Bone marrow smear:
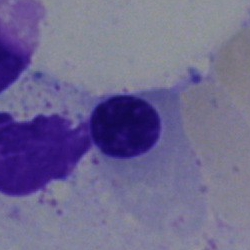Impression → erythroblast.